Bone marrow aspirate smear.
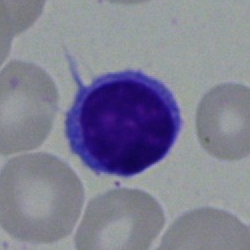
Impression — lymphocyte.